Bone marrow smear:
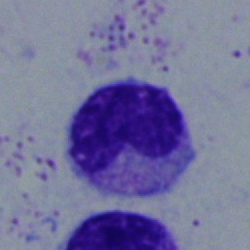
Specimen: bone marrow aspirate smear.
Cell type: band-form neutrophil.
Lineage: myeloid.